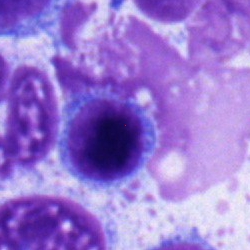
Showing a normoblast.